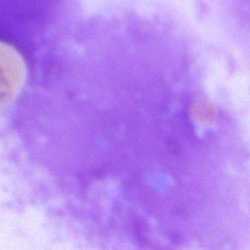 Q: What is shown here?
A: Artifact.